Bone marrow smear — 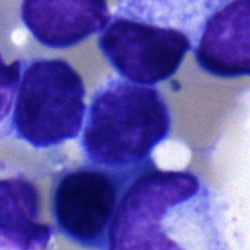

A neutrophil (segmented).